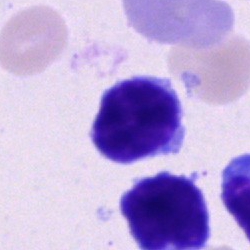 Q: What type of cell is this?
A: This is a lymphocyte.